Bone marrow aspirate smear:
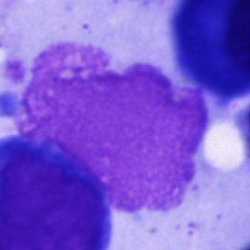

Specimen: bone marrow smear.
Cell: artifact.